Field centered on one cell; bone marrow aspirate smear:
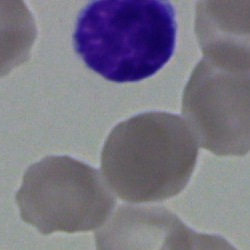
Cell: lymphocyte.